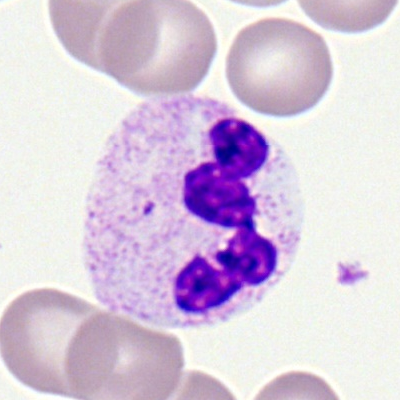 Morphological class — segmented neutrophil.